Image size 250×250 · bone marrow aspirate smear · cropped around one cell:
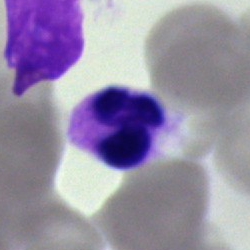

Morphology → polymorphonuclear neutrophil.